Bone marrow smear — 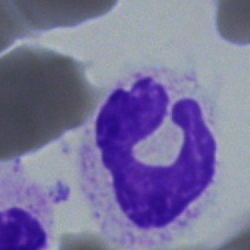

Showing a segmented neutrophil.